Bone marrow aspirate smear — 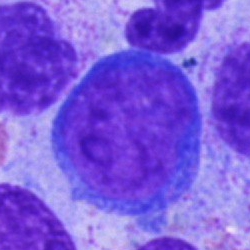

Morphological class — pronormoblast.